Romanowsky-type stain · brightfield, 100× oil-immersion objective · peripheral blood film: 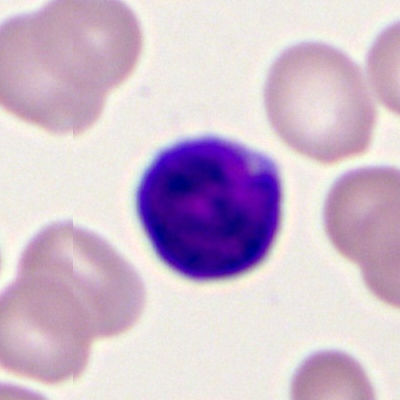 Q: What is the morphological classification of this cell?
A: A lymphocyte.